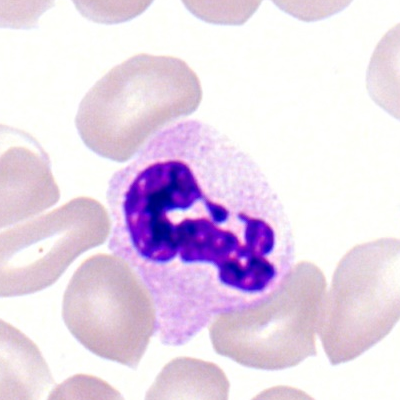

Specimen: peripheral blood smear.
Classification: polymorphonuclear neutrophil.
Lineage: myeloid.